Bone marrow aspirate smear; May-Grünwald-Giemsa/Pappenheim stain
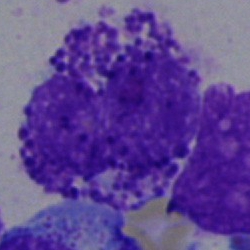 The cell shown is a basophilic granulocyte.